Bone marrow aspirate smear; 250×250 px
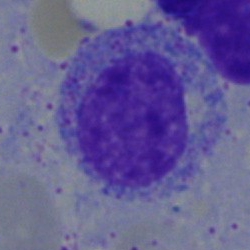
Cell at the center identified as a myelocyte.